Brightfield microscopy, 40× oil immersion. Bone marrow aspirate smear:
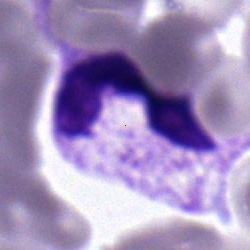Q: What cell is this?
A: Neutrophil (segmented).